Bone marrow smear.
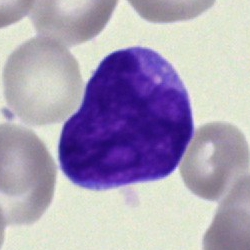
Morphology → blast cell.